Bone marrow aspirate smear
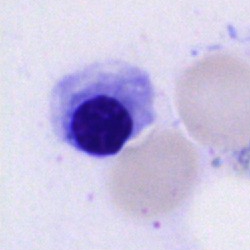This is a normoblast.